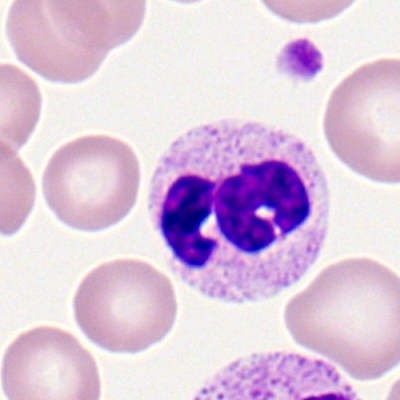

Cell — segmented neutrophil.